Bone marrow aspirate smear — 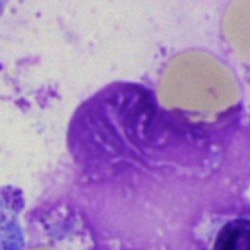
Artefact.